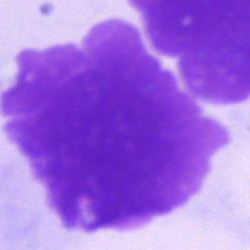{"cell_type": "artefact"}